Bone marrow smear — 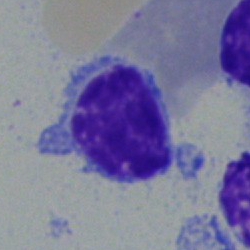 The cell is lymphocyte.